Romanowsky-stained. Peripheral blood smear. Image size 400×400 — 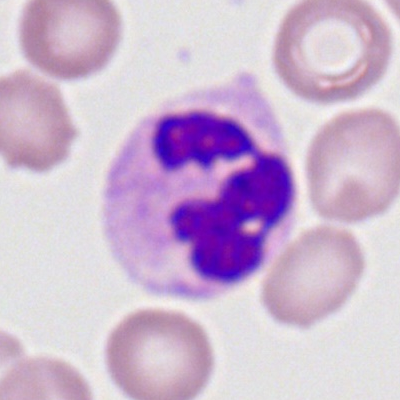

The cell type is polymorphonuclear neutrophil.